Bone marrow smear. MGG-stained.
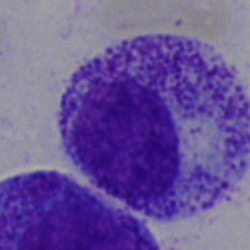 This is a myelocyte.